Bone marrow smear; 40× oil immersion; 250×250 px: 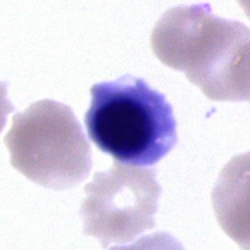Morphology — nucleated red blood cell.